Bone marrow aspirate smear. 250 by 250 pixels
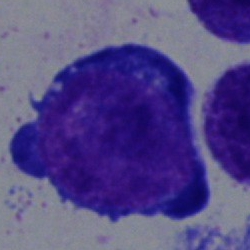
An erythroblast.